Bone marrow aspirate smear — 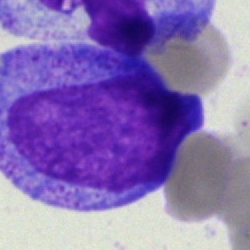 Morphology — progranulocyte.